MGG-stained. Bone marrow aspirate smear. 250×250 — 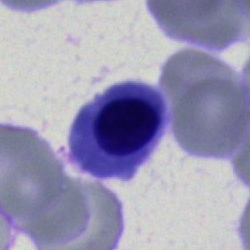 This is a nucleated red blood cell.